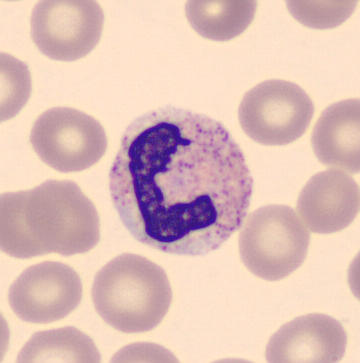The cell type is neutrophil (band). Peripheral blood film.